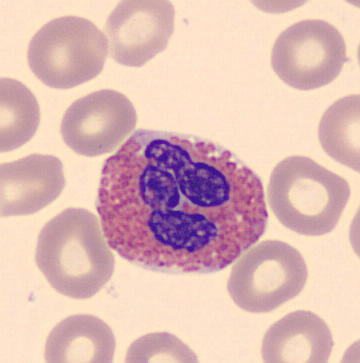
Cell — eosinophil.

Preparation: CellaVision DM96 digital cell image · field centered on one cell · peripheral blood film.